Peripheral blood smear:
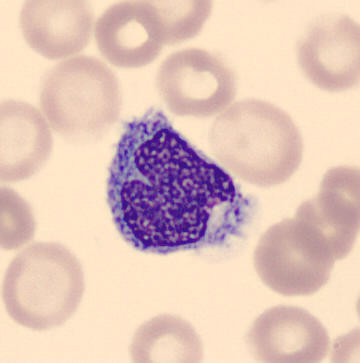

Q: What cell is this?
A: A monocyte.